Bone marrow smear
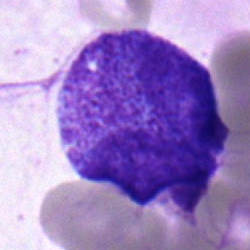

Q: What type of cell is this?
A: Blast cell.